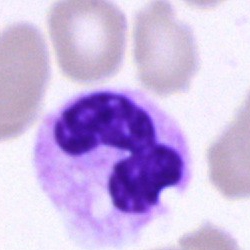{"cell_type": "segmented neutrophil", "lineage": "myeloid"}